250×250 px; 40× oil immersion; bone marrow smear — 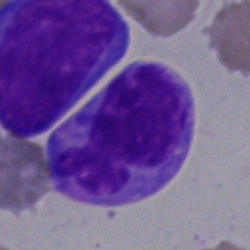Morphological class = blast.